Bone marrow aspirate smear
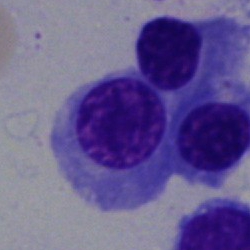

The classification is nucleated red cell.